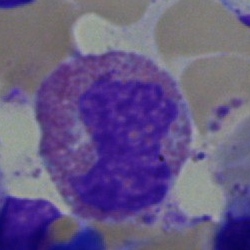Morphological class: eosinophilic granulocyte.